Bone marrow aspirate smear — 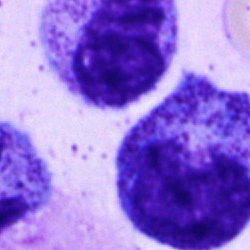{"cell_type": "promyelocyte", "lineage": "myeloid"}